40× objective, oil immersion. Bone marrow smear — 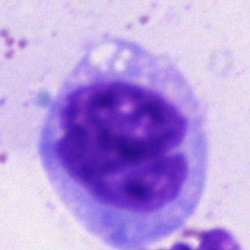
Specimen: bone marrow smear.
Classification: monocyte.